40× oil immersion · bone marrow aspirate smear: 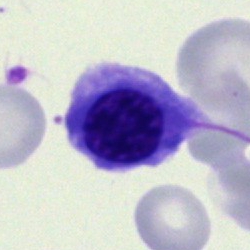

Specimen: bone marrow aspirate smear.
Classification: nucleated red cell.